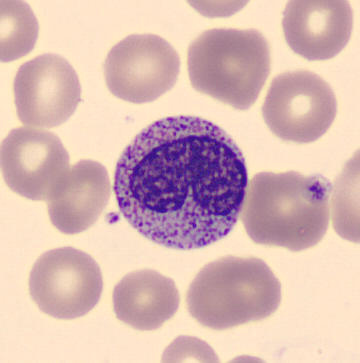Cell type = metamyelocyte.
Image: Peripheral blood smear.